Bone marrow smear; brightfield, 40× oil-immersion objective
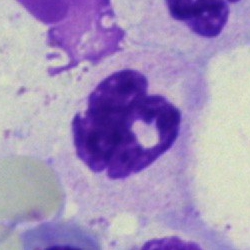This is a neutrophil (segmented).